Bone marrow smear · cell of interest centered in the field.
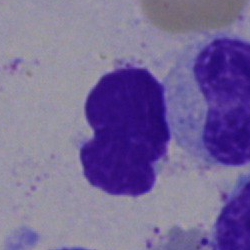Q: What is shown here?
A: An artifact.